Bone marrow smear · 250 by 250 pixels · Pappenheim-stained.
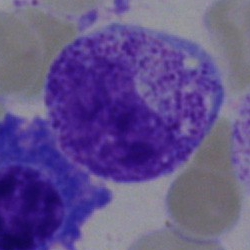
Q: Identify the cell.
A: A myelocyte.